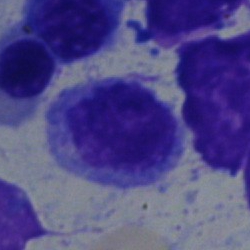

Specimen: bone marrow aspirate smear.
Cell type: monocyte.